M8 digital microscope (Precipoint), 100× oil immersion · 400×400 px · peripheral blood film
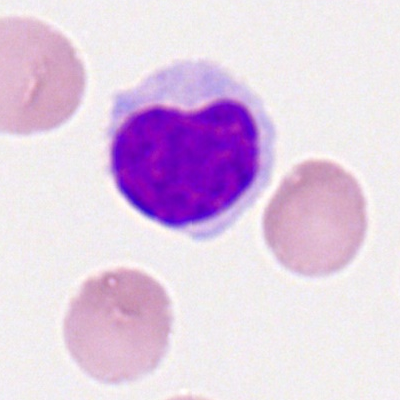
Lymphocyte.